Peripheral blood smear.
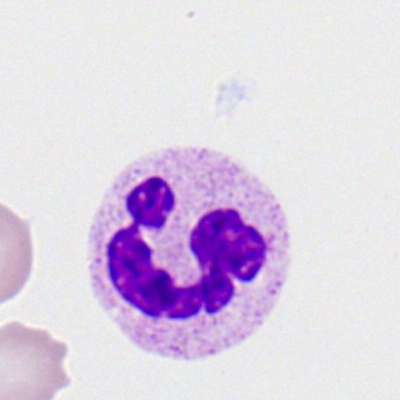 The classification is neutrophil (segmented).